Bone marrow aspirate smear; May-Grünwald-Giemsa stain; 40× oil immersion.
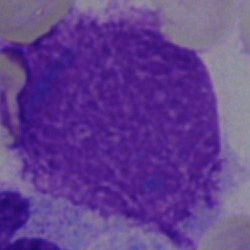

{"cell_type": "artifact"}